Peripheral blood smear: 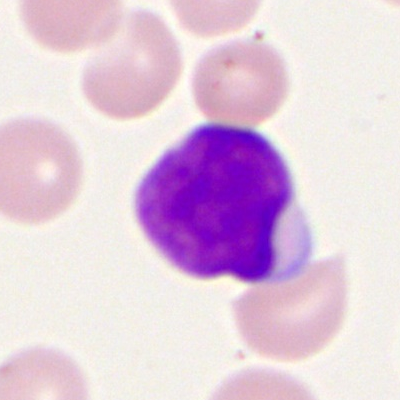
The morphological class is myeloid blast.